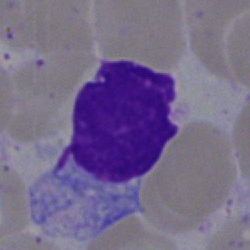

Q: What is shown here?
A: An artefact.